Bone marrow aspirate smear: 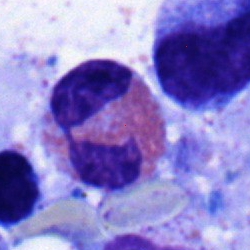
Q: What is the morphological classification of this cell?
A: This is an eosinophilic granulocyte.